Bone marrow aspirate smear; 250×250; field centered on one cell
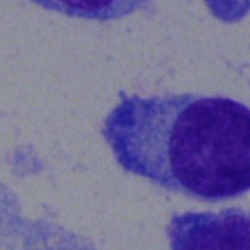This is a plasmacyte.